Bone marrow smear.
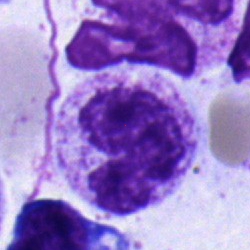Q: What cell is this?
A: This is a band-form neutrophil.